Peripheral blood smear
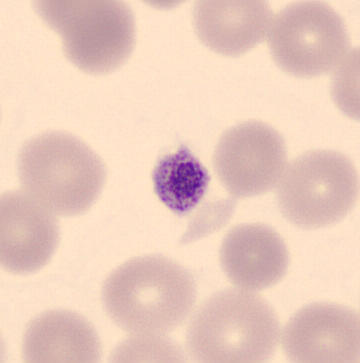
Specimen: peripheral blood smear.
Classification: platelet (thrombocyte).